Image size 250×250; field centered on one cell; bone marrow smear.
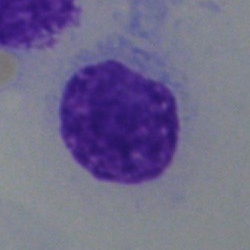Specimen: bone marrow smear.
Cell type: hairy cell.
Lineage: lymphoid.